Bone marrow aspirate smear.
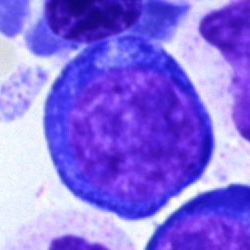

Q: What type of cell is this?
A: Pronormoblast.